Bone marrow smear:
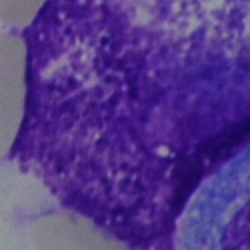

Cell = other cell type.